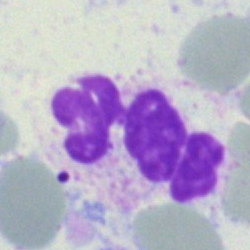

Specimen: bone marrow aspirate smear.
Cell: polymorphonuclear neutrophil.
Lineage: myeloid.